May-Grünwald-Giemsa/Pappenheim stain. Brightfield microscopy, 40× oil immersion. Bone marrow smear.
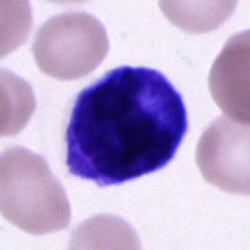

An unidentifiable cell.